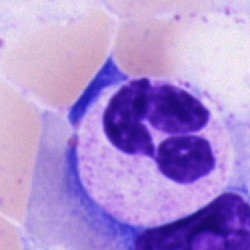 This is a polymorphonuclear neutrophil.